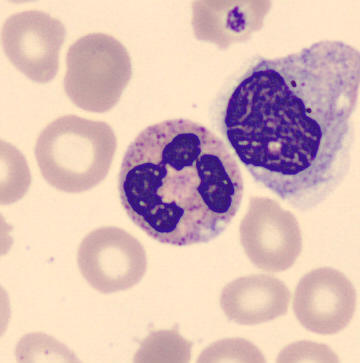
The cell type is polymorphonuclear neutrophil. Peripheral blood film.